Bone marrow aspirate smear — 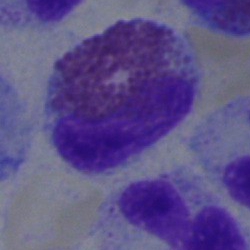

Impression — eosinophil.